Bone marrow smear — 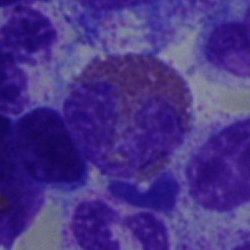
Cell at the center identified as an eosinophilic granulocyte.